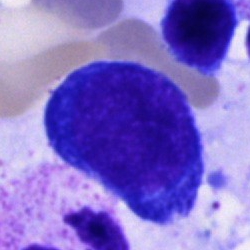 Cell: pronormoblast.